Image size 250×250. Bone marrow smear. Single-cell crop — 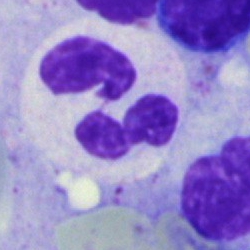

Specimen: bone marrow aspirate smear.
Classification: segmented neutrophil.
Lineage: myeloid.